Bone marrow smear · brightfield microscopy, 40× oil immersion.
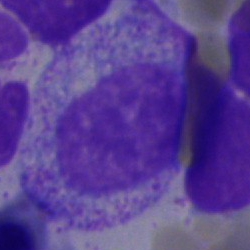Impression → myelocyte.